Bone marrow aspirate smear · May-Grünwald-Giemsa stain:
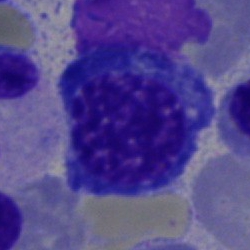

Cell type = normoblast.